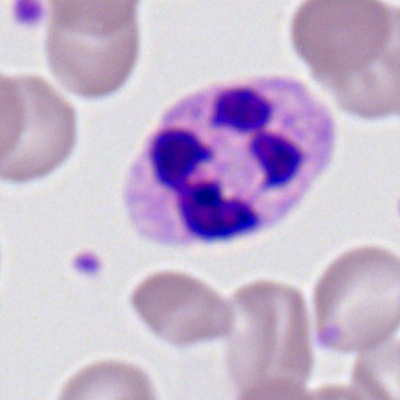 Impression → neutrophil (segmented).